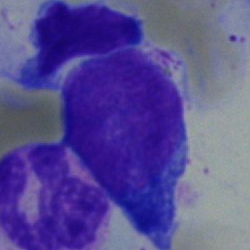

Q: Which cell type is shown here?
A: It is a blast cell.